Bone marrow aspirate smear
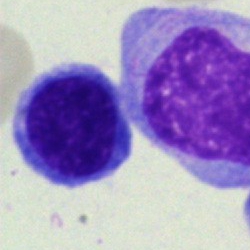
Morphology consistent with a nucleated red blood cell.